Bone marrow aspirate smear; field centered on one cell: 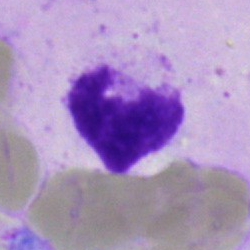 Morphology consistent with an artifact.